250 by 250 pixels; bone marrow aspirate smear: 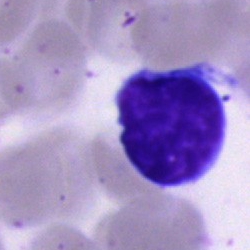

Morphology — plasma cell.